Bone marrow smear.
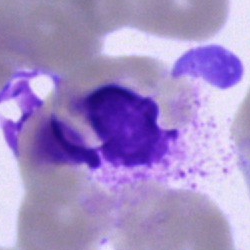 This is a segmented neutrophil.